Brightfield, 100× oil-immersion objective · peripheral blood film
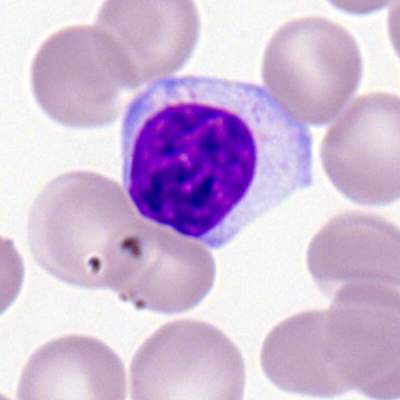
Morphology consistent with a typical lymphocyte.